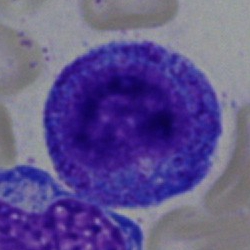

Classification = progranulocyte.